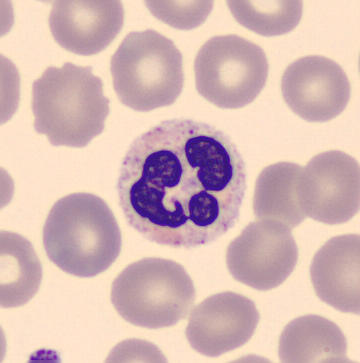Q: What is shown here?
A: This is a neutrophil (segmented).